Peripheral blood smear: 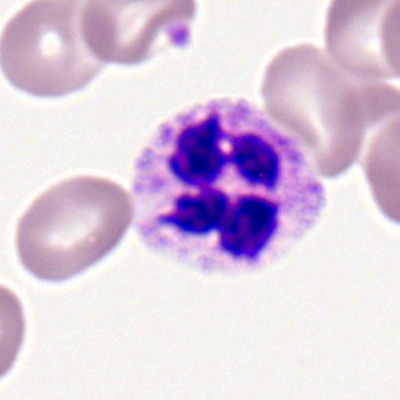Impression → segmented neutrophil.